Bone marrow smear. Cell of interest centered in the field:
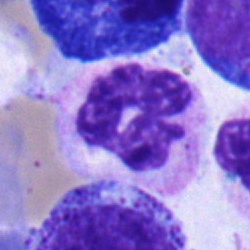

A neutrophil (segmented).